Bone marrow smear.
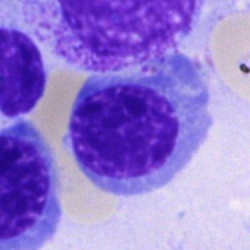
This is a normoblast.